Pappenheim-stained · bone marrow aspirate smear · image size 250×250:
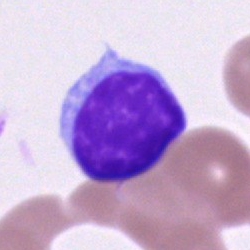This is a lymphocyte.